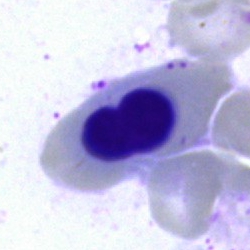
A nucleated red cell on a bone marrow smear.